Bone marrow smear
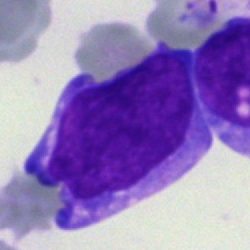 The classification is blast cell.